Cell of interest centered in the field. Bone marrow smear:
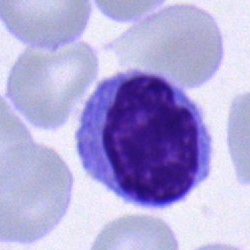

Cell at the center identified as a monocyte.